Bone marrow aspirate smear.
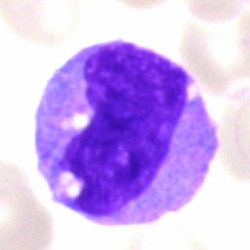
Morphology consistent with a monocyte.